Bone marrow aspirate smear · brightfield, 40× oil-immersion objective — 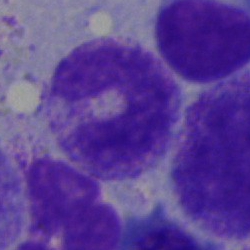

The classification is band neutrophil.